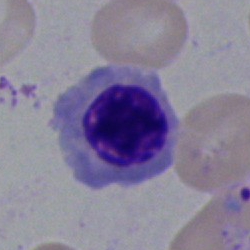 Impression → nucleated red blood cell.